Bone marrow smear: 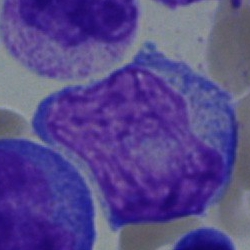

Classification: blast cell.